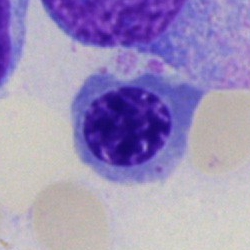

Morphology consistent with an erythroblast.